250 by 250 pixels. Bone marrow aspirate smear:
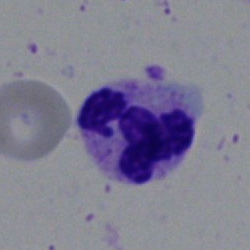Neutrophil (segmented).